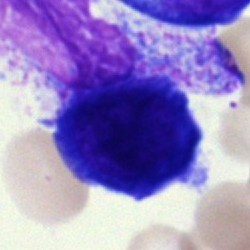
Bone marrow aspirate smear, cell at the center — unidentifiable cell.